May-Grünwald-Giemsa stain · 40× oil immersion · bone marrow aspirate smear
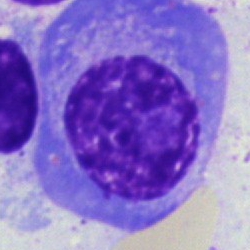
{"cell_type": "plasma cell", "lineage": "lymphoid"}